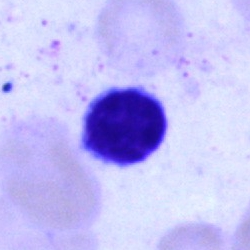Morphological class: lymphocyte.